Bone marrow smear
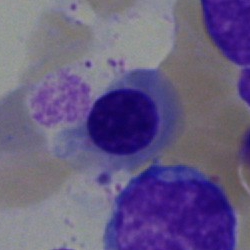

Showing a normoblast.